40× oil immersion · bone marrow aspirate smear: 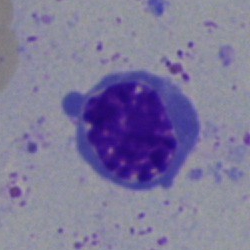 Impression — normoblast.